Bone marrow aspirate smear. Field centered on one cell
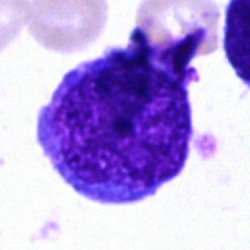Cell: blast.